250×250; bone marrow aspirate smear.
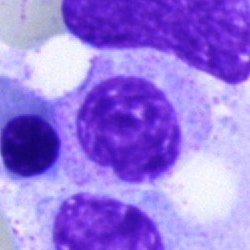

This is a myelocyte.